Bone marrow smear.
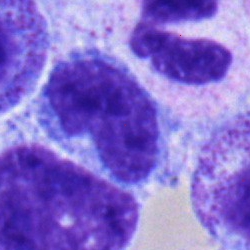
Q: What is shown here?
A: This is a monocyte.